Bone marrow smear · single-cell crop.
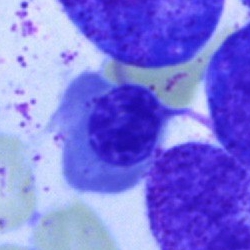 Specimen: bone marrow smear.
Cell type: normoblast.